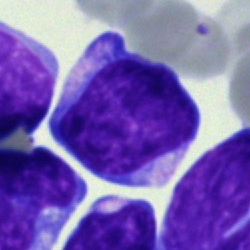
A blast cell.